Bone marrow aspirate smear; 40× objective, oil immersion
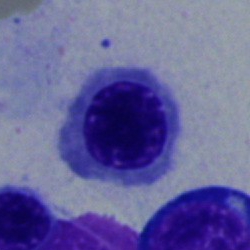

Morphological class: normoblast.